Bone marrow aspirate smear — 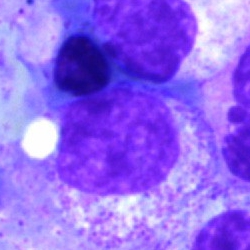

Impression — myelocyte.